250 by 250 pixels. Bone marrow smear. 40× oil immersion:
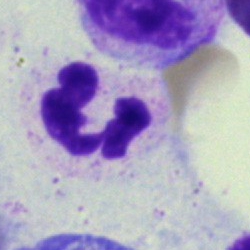
Cell type = neutrophil (segmented).